40× objective, oil immersion. Single-cell crop. Bone marrow aspirate smear — 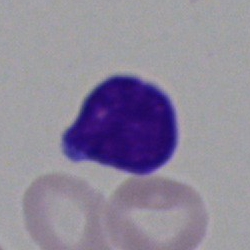 Q: What type of cell is this?
A: Blast.